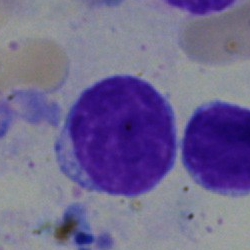Q: What cell is this?
A: This is a lymphocyte.